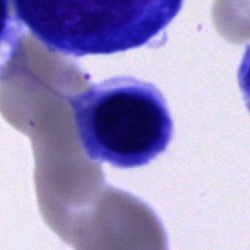Erythroblast.